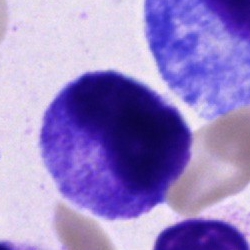 Q: What is the morphological classification of this cell?
A: Progranulocyte.